Bone marrow aspirate smear
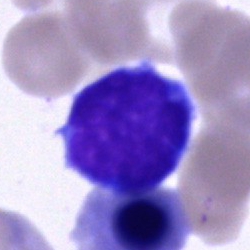Q: Which cell type is shown here?
A: A lymphocyte.